Image size 250×250. Bone marrow smear. Pappenheim-stained: 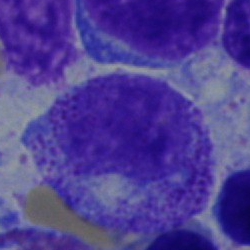 Morphology — myelocyte.